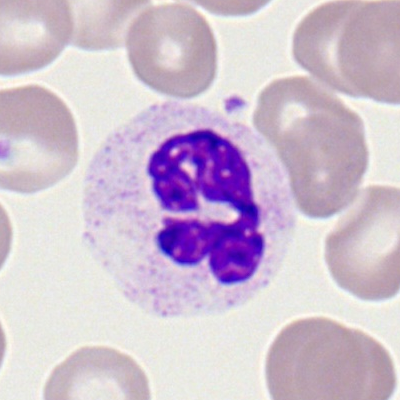 Cell at the center identified as a neutrophil (segmented).